Bone marrow smear.
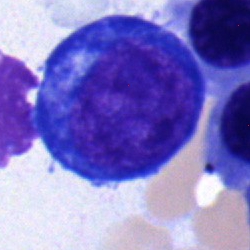Q: What is shown here?
A: This is a nucleated red blood cell.